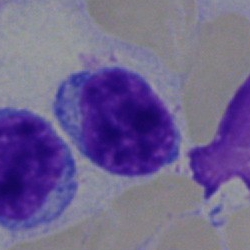
Cell — lymphocyte.